Field centered on one cell; bone marrow aspirate smear
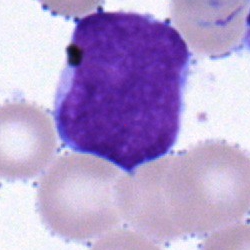
Impression → blast cell.